Bone marrow aspirate smear — 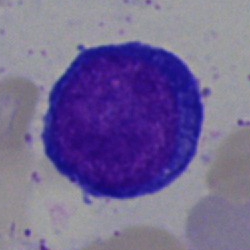
The cell shown is a proerythroblast.